Bone marrow aspirate smear. Field centered on one cell.
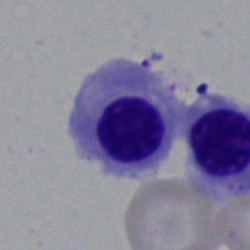

Specimen: bone marrow aspirate smear.
Cell: nucleated red blood cell.
Lineage: erythroid.